Bone marrow aspirate smear.
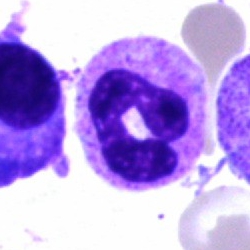 {"cell_type": "segmented neutrophil", "lineage": "myeloid"}